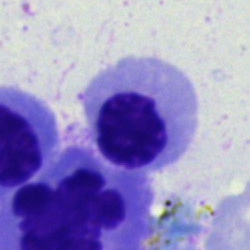 The morphological class is nucleated red cell.